Bone marrow aspirate smear:
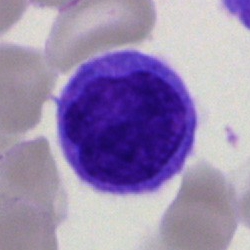 Lymphocyte.